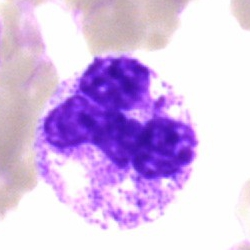Cell: polymorphonuclear neutrophil.